Bone marrow aspirate smear · 250×250 px — 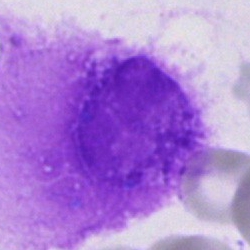Impression — artifact.